Bone marrow aspirate smear; 250×250 px.
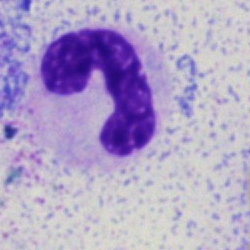Specimen: bone marrow smear.
Classification: stab cell.